Bone marrow aspirate smear
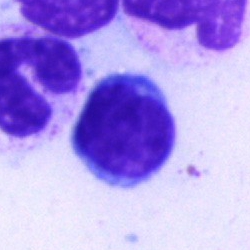
This is a lymphocyte.